Image size 250×250 · bone marrow smear:
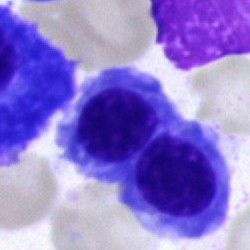Showing a nucleated red cell.